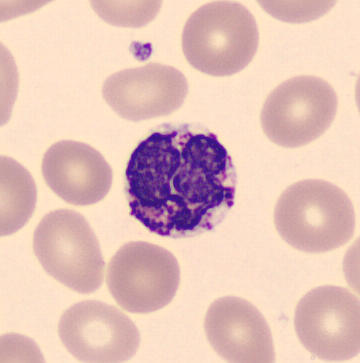
Q: What is this?
A: A basophil.
Image: Peripheral blood smear · CellaVision DM96.